250×250 px · single-cell crop · bone marrow smear
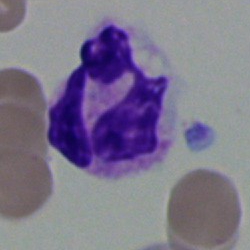

Classification: segmented neutrophil.